Bone marrow aspirate smear. Pappenheim-stained — 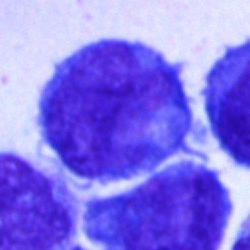 Cell type = blast.